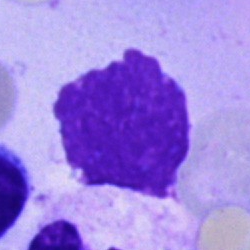Morphological class = artifact.